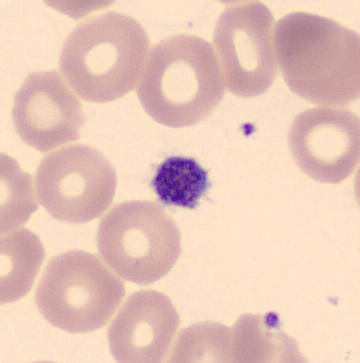 Peripheral blood film · CellaVision DM96.

Classification = thrombocyte.